Bone marrow smear · brightfield, 40× oil-immersion objective · Pappenheim-stained.
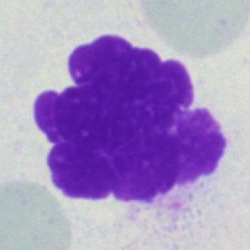
{"cell_type": "artifact"}